Brightfield, 40× oil-immersion objective. Bone marrow smear. 250 by 250 pixels:
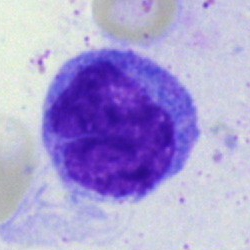Specimen: bone marrow aspirate smear.
Morphological class: monocyte.